Bone marrow smear: 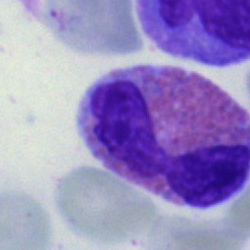 The morphological class is eosinophil.